Bone marrow aspirate smear.
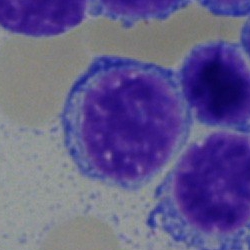
The cell type is lymphocyte.